Bone marrow smear.
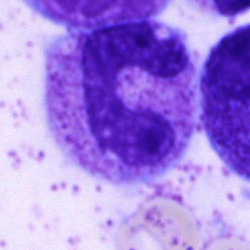 Cell at the center identified as a band neutrophil.